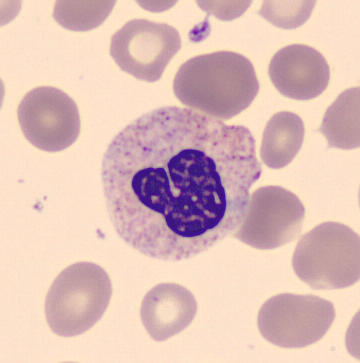
The cell type is band-form neutrophil.
Peripheral blood film.